Bone marrow smear. Single-cell crop:
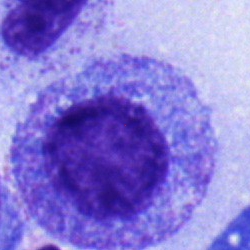
Impression — promyelocyte.